Bone marrow smear.
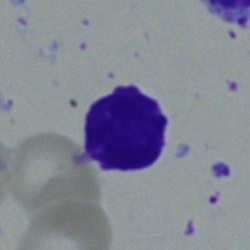
Cell = artifact.